40× objective, oil immersion; bone marrow aspirate smear — 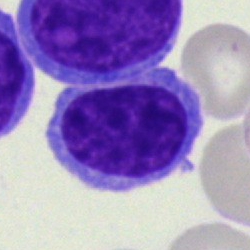 Showing a lymphocyte.